Peripheral blood smear:
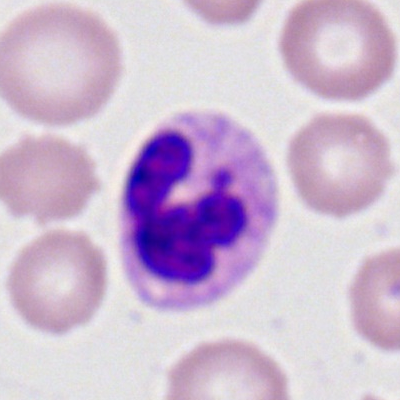Showing a segmented neutrophil.